Bone marrow aspirate smear:
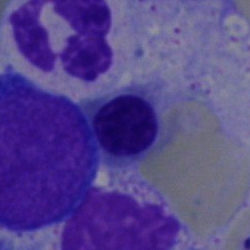
A nucleated red cell.